Bone marrow smear · cropped around one cell.
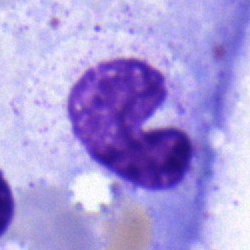
This is a metamyelocyte.